Bone marrow smear. Single-cell crop. MGG-stained: 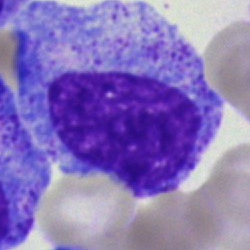

Morphology consistent with a promyelocyte.